Peripheral blood film; Romanowsky-stained; 400 by 400 pixels
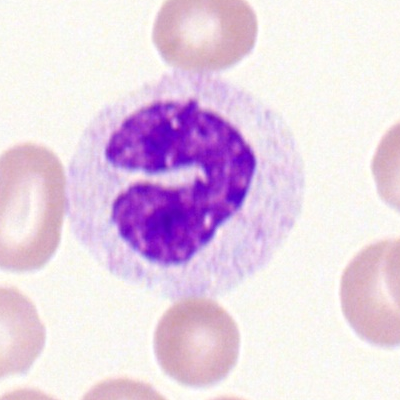

The classification is band neutrophil.